Peripheral blood film. Field centered on one cell.
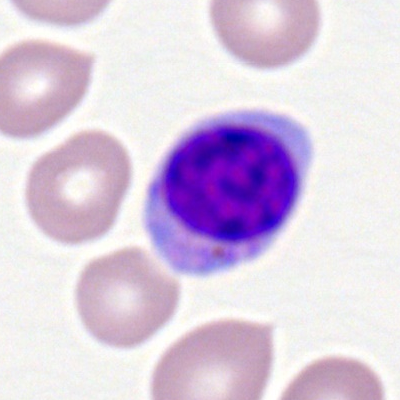
A lymphocyte.